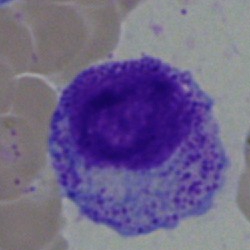 Cell type — myelocyte.